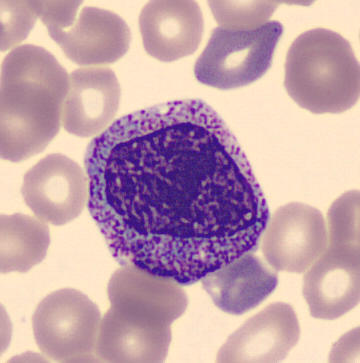Q: What cell is this?
A: It is a progranulocyte. Preparation: Peripheral blood smear.